Bone marrow aspirate smear: 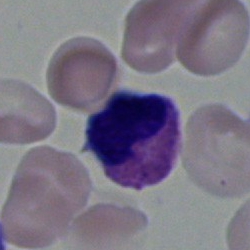
Q: What type of cell is this?
A: Eosinophilic granulocyte.